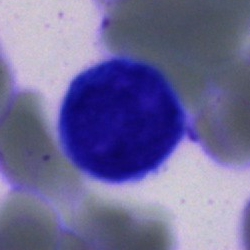Specimen: bone marrow smear.
Cell: unidentifiable cell.